Bone marrow aspirate smear. Field centered on one cell. 250×250: 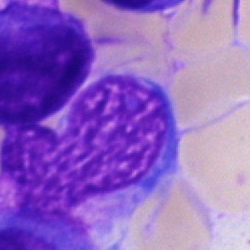 Specimen: bone marrow aspirate smear.
Morphological class: artifact.